Brightfield, 40× oil-immersion objective · May-Grünwald-Giemsa stain · bone marrow aspirate smear
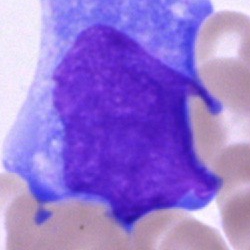Morphology → blast.